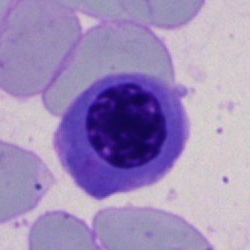

Specimen: bone marrow aspirate smear.
Cell type: nucleated red blood cell.
Lineage: erythroid.